Peripheral blood smear:
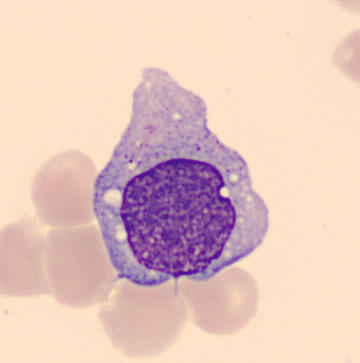Classification = monocyte.